Bone marrow smear.
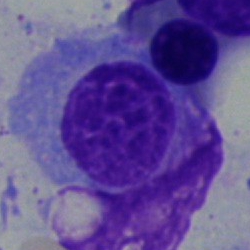 Cell: plasma cell.